Field centered on one cell; bone marrow smear — 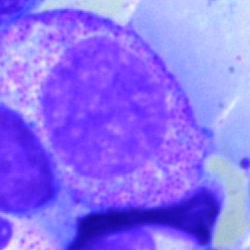

Classification = myelocyte.